Brightfield microscopy, 40× oil immersion. Bone marrow smear. May-Grünwald-Giemsa/Pappenheim stain: 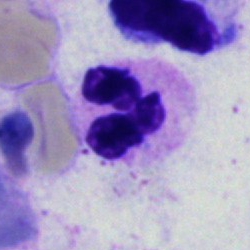

This is a neutrophil (segmented).